Bone marrow aspirate smear:
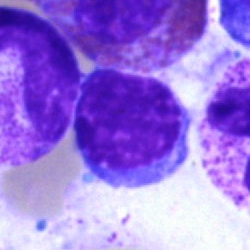

Cell = lymphocyte.